Bone marrow aspirate smear; image size 250×250 — 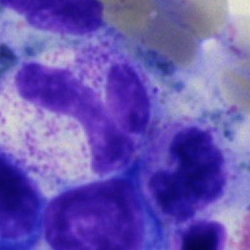

Impression — polymorphonuclear neutrophil.